Bone marrow aspirate smear
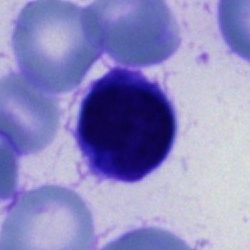

A cell not matching the other categories.